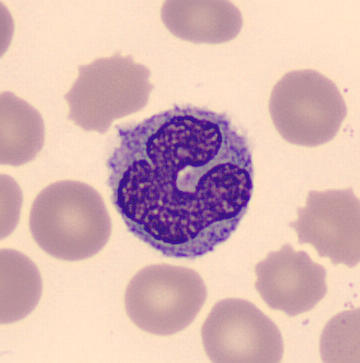

Morphological class — monocyte.